Bone marrow aspirate smear; single-cell crop
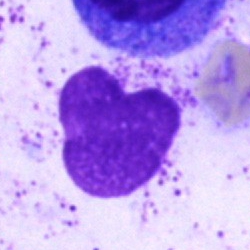
Artifact.